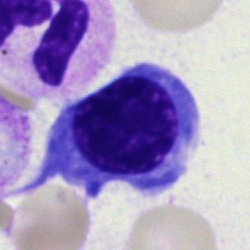
Impression → normoblast.